Bone marrow smear; field centered on one cell: 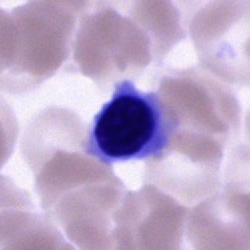
Classification — erythroblast.